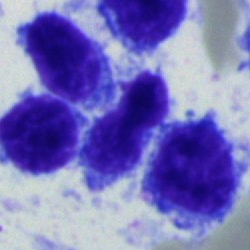

Morphological class — lymphocyte.